Bone marrow smear:
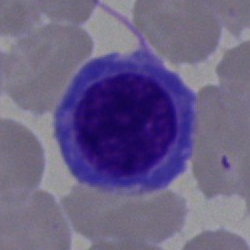
{"cell_type": "nucleated red cell"}